Peripheral blood smear. Brightfield, 100× oil-immersion objective.
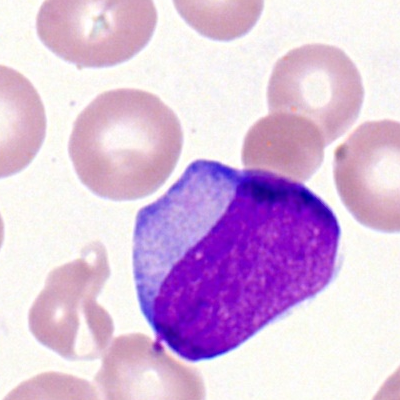 {"cell_type": "myeloblast"}